Bone marrow smear — 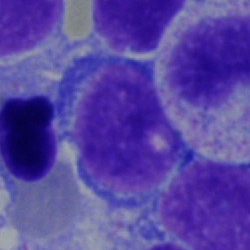

Specimen: bone marrow smear.
Cell: lymphocyte.
Lineage: lymphoid.